Bone marrow aspirate smear:
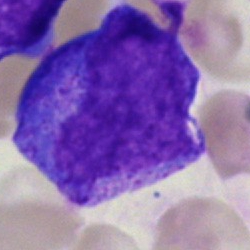
Cell at the center identified as a progranulocyte.